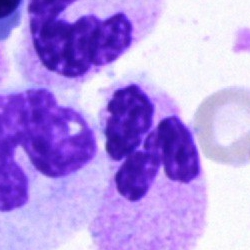

Cell type = neutrophil (segmented).